Bone marrow smear: 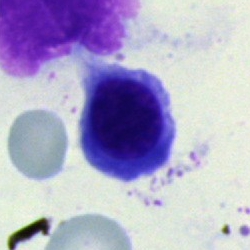 {"cell_type": "normoblast"}